Bone marrow aspirate smear:
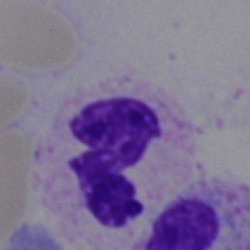 Cell at the center identified as a polymorphonuclear neutrophil.